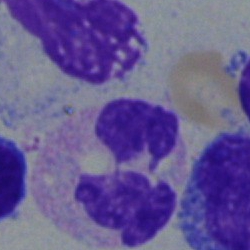Q: What cell is this?
A: It is a segmented neutrophil.